Bone marrow smear
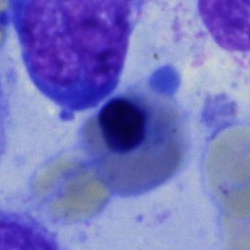 Specimen: bone marrow aspirate smear.
Cell type: nucleated red cell.
Lineage: erythroid.